Bone marrow smear.
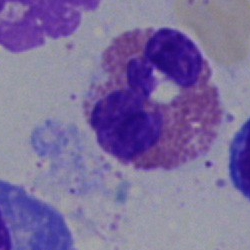

Morphological class: eosinophil.